Bone marrow smear · cropped around one cell:
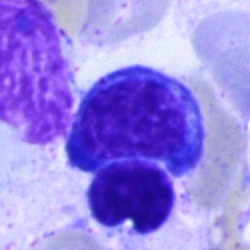

Cell = normoblast.